May-Grünwald-Giemsa/Pappenheim stain. Bone marrow aspirate smear — 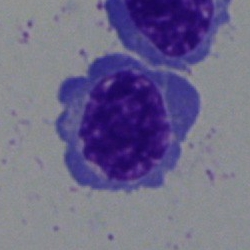Showing a nucleated red cell.